Romanowsky stain. Peripheral blood smear.
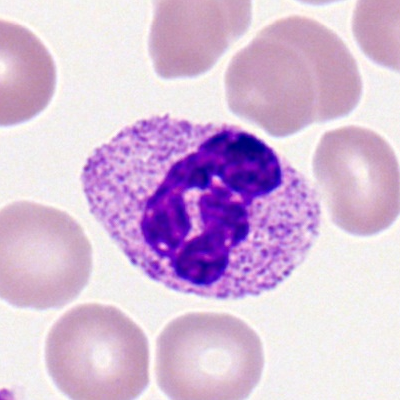
Segmented neutrophil.